Bone marrow smear.
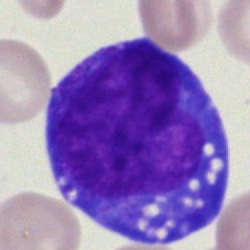Cell: blast cell.